MGG-stained. Single-cell crop. Bone marrow smear.
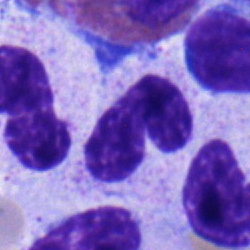
A band-form neutrophil.